Cropped around one cell; 40× objective, oil immersion; bone marrow aspirate smear:
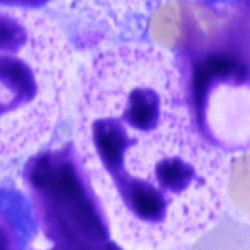
Q: What type of cell is this?
A: It is a segmented neutrophil.